Bone marrow smear; May-Grünwald-Giemsa stain
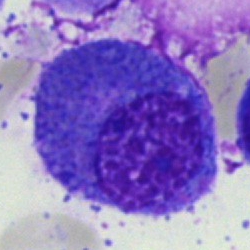The cell shown is a promyelocyte.